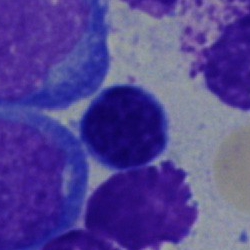 Cell — lymphocyte.